Brightfield microscopy, 40× oil immersion · bone marrow smear:
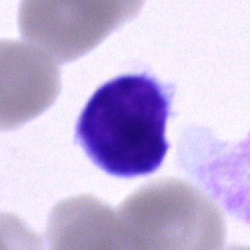Lymphocyte.